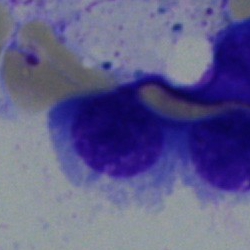Morphological class = normoblast.